Bone marrow smear: 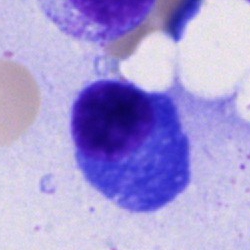 A plasmacyte.